Bone marrow aspirate smear — 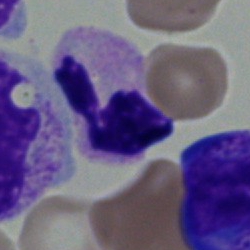

Polymorphonuclear neutrophil.